Bone marrow smear: 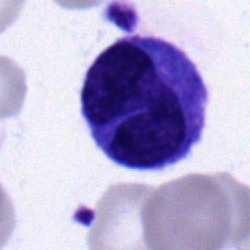
Cell at the center identified as a monocyte.